Bone marrow aspirate smear. 40× objective, oil immersion:
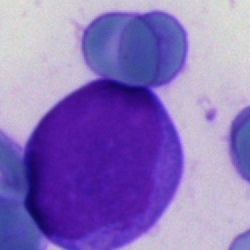

Impression — blast.